Bone marrow smear:
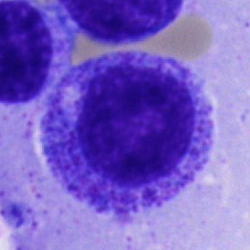 Cell at the center identified as a progranulocyte.